Bone marrow smear
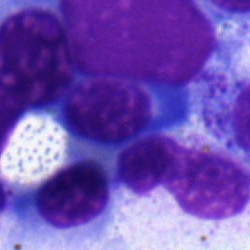 Specimen: bone marrow smear.
Cell: nucleated red cell.